Bone marrow aspirate smear
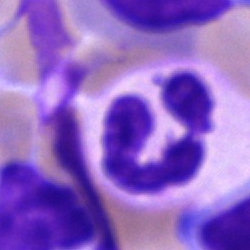Q: Identify the cell.
A: This is a segmented neutrophil.